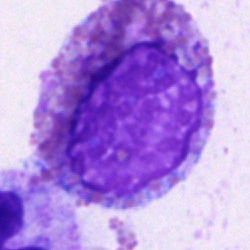{"cell_type": "eosinophilic granulocyte"}